Bone marrow smear
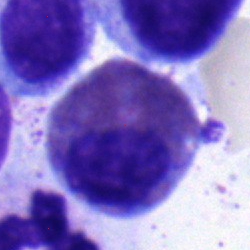 Cell type — eosinophil.